Bone marrow aspirate smear.
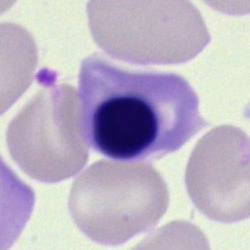 Cell at the center identified as an erythroblast.